Pappenheim-stained; bone marrow aspirate smear:
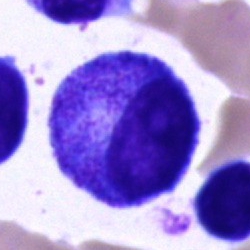
Morphology consistent with a progranulocyte.